Bone marrow aspirate smear — 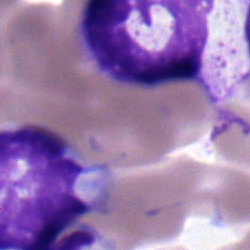

Q: What is shown here?
A: It is a segmented neutrophil.